Bone marrow aspirate smear.
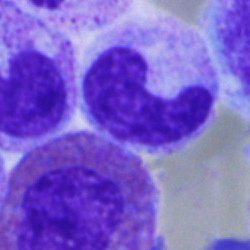
Cell type: neutrophil (band).